Bone marrow smear; cropped around one cell.
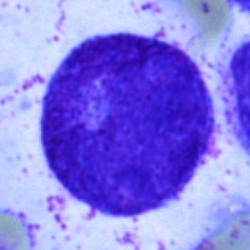
The cell is progranulocyte.